Bone marrow aspirate smear
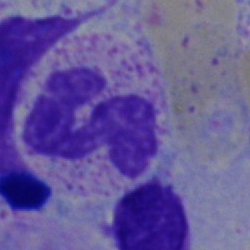

This is a segmented neutrophil.